Bone marrow aspirate smear:
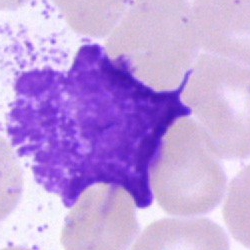

This is an artifact.